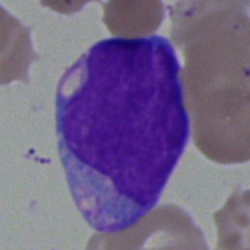

This is a blast cell.